Bone marrow aspirate smear.
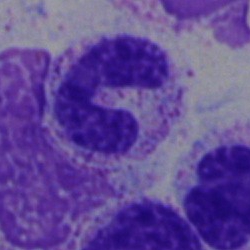 Stab cell.